Peripheral blood film — 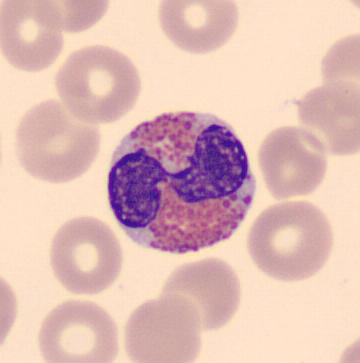Morphological class — eosinophilic granulocyte.